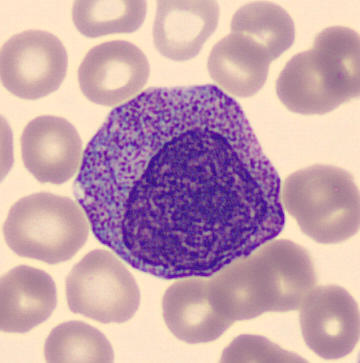
Classification: progranulocyte.